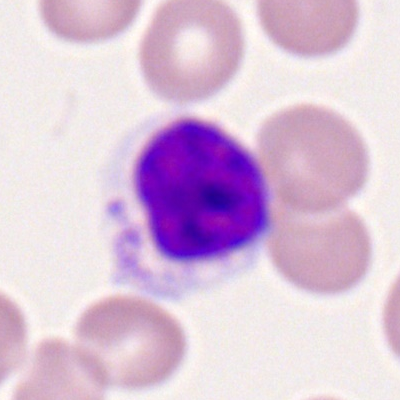

{"cell_type": "lymphocyte"}